Bone marrow smear — 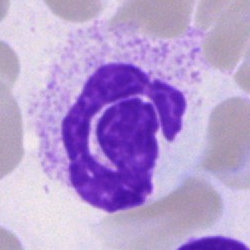Segmented neutrophil.